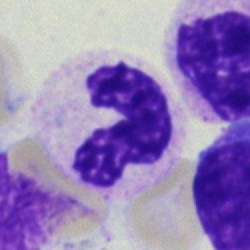 A stab cell on a bone marrow smear.